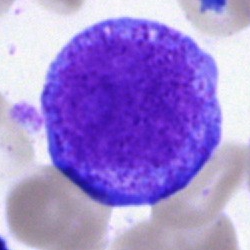
Specimen: bone marrow smear.
Cell type: promyelocyte.